Bone marrow smear.
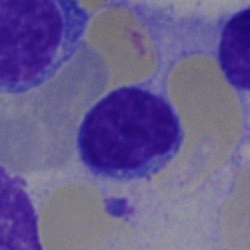Cell at the center identified as a lymphocyte.